Bone marrow smear; field centered on one cell
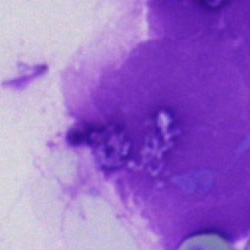

Morphological class = artefact.